Bone marrow aspirate smear: 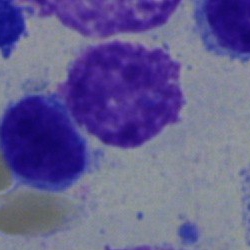
Morphology — lymphocyte.